Bone marrow smear
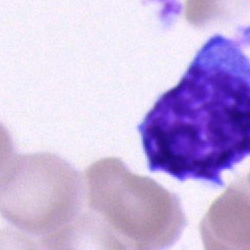 Cell: blast.